Single-cell crop. Bone marrow aspirate smear — 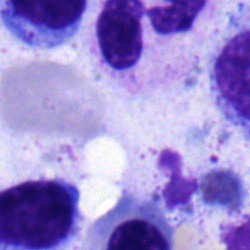

Showing a polymorphonuclear neutrophil.